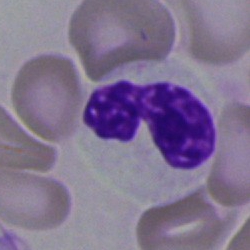Impression — neutrophil (segmented).